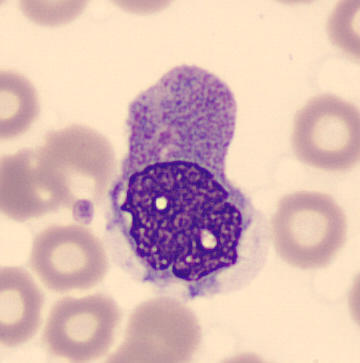A monocyte.
Imaged on a CellaVision DM96 analyser. Peripheral blood smear.